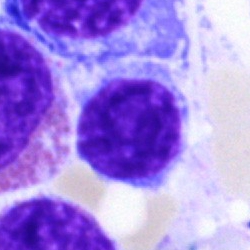
Morphology consistent with a lymphocyte.